Bone marrow smear — 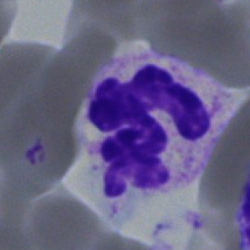
Q: What type of cell is this?
A: This is a polymorphonuclear neutrophil.